Bone marrow aspirate smear: 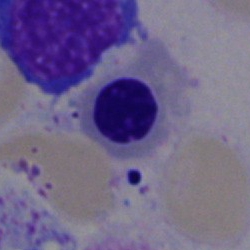
Normoblast.